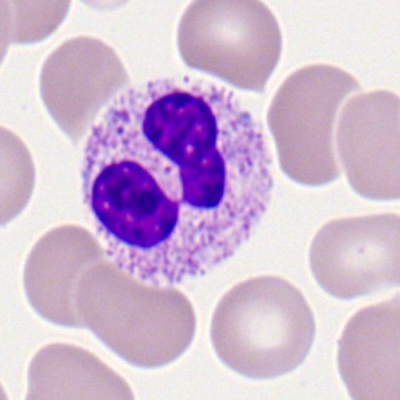Q: What cell is this?
A: This is a polymorphonuclear neutrophil.